Bone marrow smear; brightfield, 40× oil-immersion objective; May-Grünwald-Giemsa/Pappenheim stain
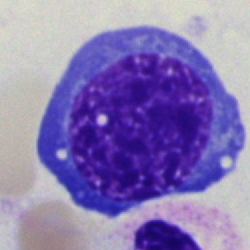
Q: Which cell type is shown here?
A: It is a nucleated red blood cell.